Cell of interest centered in the field; bone marrow smear; 250 by 250 pixels
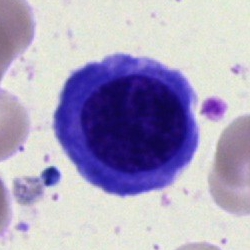
Impression → nucleated red cell.